Bone marrow aspirate smear; May-Grünwald-Giemsa/Pappenheim stain; 250 by 250 pixels.
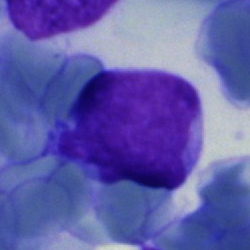

A blast cell.